Bone marrow aspirate smear:
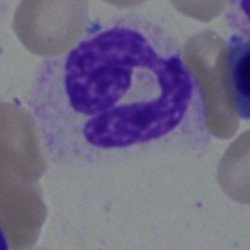 {"cell_type": "segmented neutrophil"}